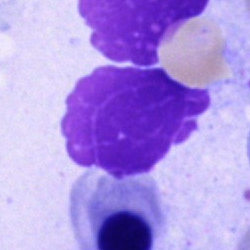The cell shown is an artifact.